Bone marrow aspirate smear: 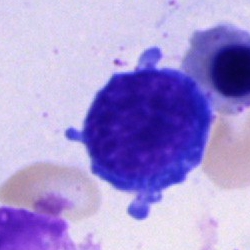 Morphology consistent with an erythroblast.